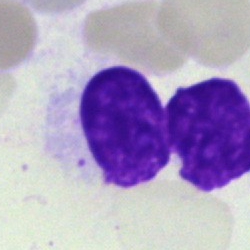Morphological class = artefact.